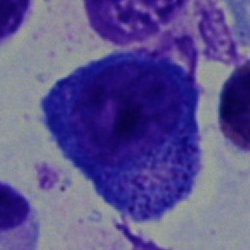 A progranulocyte.